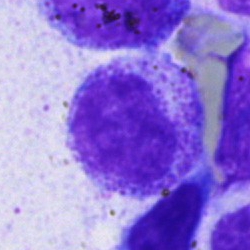
This is a myelocyte.